Bone marrow aspirate smear
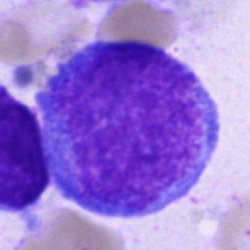 Cell — blast.